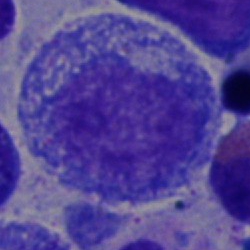 Specimen: bone marrow aspirate smear.
Classification: promyelocyte.
Lineage: myeloid.